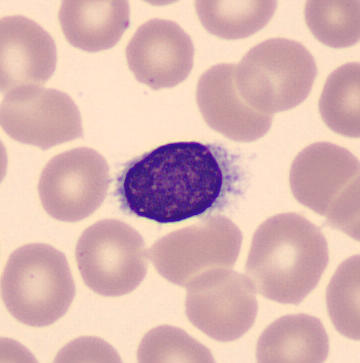
Morphological class = lymphocyte. Preparation: Peripheral blood smear; cell of interest centered in the field; 360 by 363 pixels.